Peripheral blood smear.
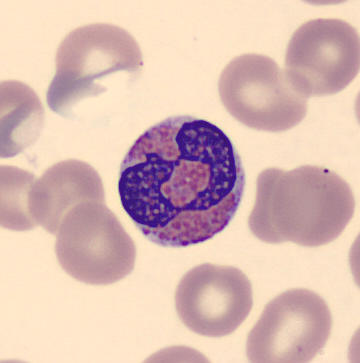
The cell shown is an eosinophilic granulocyte.